Bone marrow smear · field centered on one cell · image size 250×250: 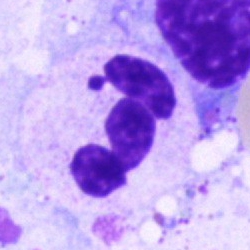 Specimen: bone marrow smear.
Cell: segmented neutrophil.
Lineage: myeloid.